250 by 250 pixels. Pappenheim-stained. Bone marrow aspirate smear.
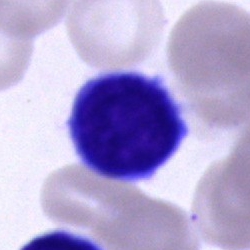 Cell at the center identified as a lymphocyte.